Bone marrow smear · May-Grünwald-Giemsa/Pappenheim stain.
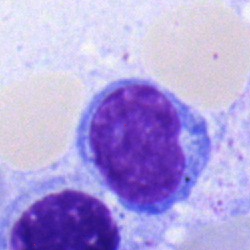Morphology — lymphocyte.